Bone marrow aspirate smear
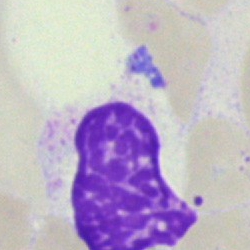 {"cell_type": "artefact"}